Bone marrow smear; cell of interest centered in the field:
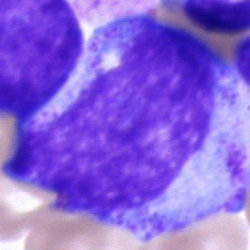

The cell shown is a progranulocyte.